Bone marrow aspirate smear — 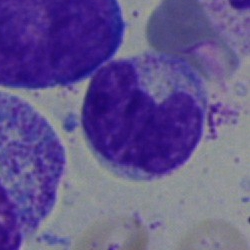Classification — metamyelocyte.